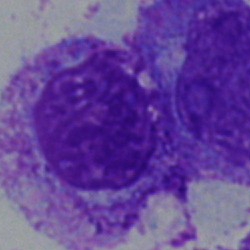Q: What is the morphological classification of this cell?
A: A promyelocyte.